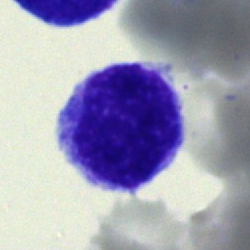
Q: What is the morphological classification of this cell?
A: This is an unidentifiable cell.